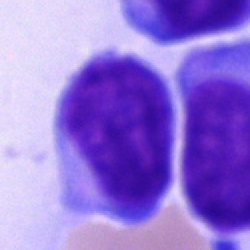 Morphological class — blast.